Bone marrow aspirate smear — 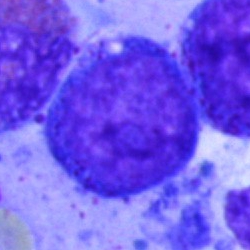

A blast.